Bone marrow smear
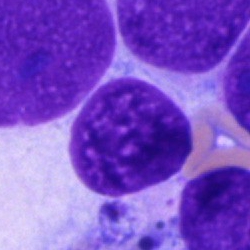

Morphology — unidentifiable cell.